Peripheral blood smear; Romanowsky stain: 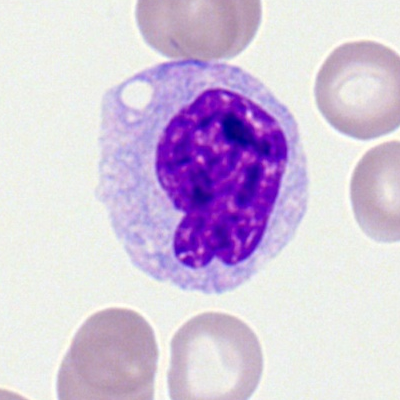 Q: Which cell type is shown here?
A: It is a monocyte.